May-Grünwald-Giemsa/Pappenheim stain; bone marrow smear; brightfield, 40× oil-immersion objective:
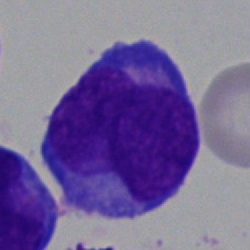 Morphology consistent with a blast cell.